Single-cell crop · bone marrow smear · image size 250×250.
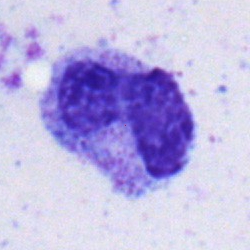 Q: What is shown here?
A: Band neutrophil.